Bone marrow aspirate smear: 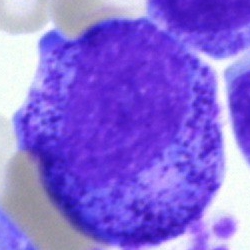 Impression — progranulocyte.